May-Grünwald-Giemsa stain; bone marrow aspirate smear.
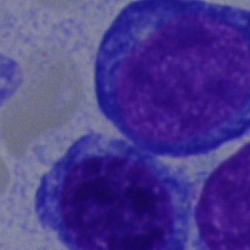The cell type is proerythroblast.